Bone marrow aspirate smear; May-Grünwald-Giemsa/Pappenheim stain:
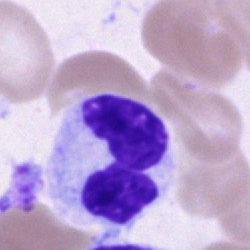
Q: What type of cell is this?
A: It is a neutrophil (segmented).